Bone marrow aspirate smear
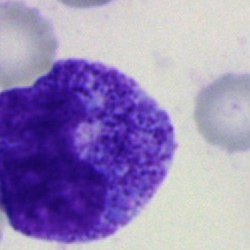 Morphology → metamyelocyte.